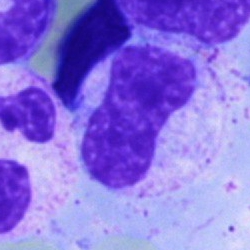 Classification — stab cell.